Bone marrow aspirate smear: 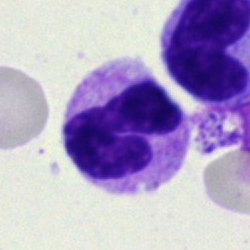
Impression → neutrophil (band).